40× oil immersion · bone marrow aspirate smear · 250×250 px.
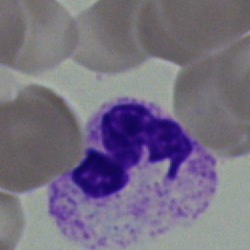

Specimen: bone marrow aspirate smear.
Cell type: polymorphonuclear neutrophil.